Bone marrow aspirate smear: 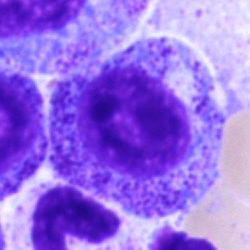 Specimen: bone marrow aspirate smear.
Morphological class: myelocyte.